Bone marrow aspirate smear.
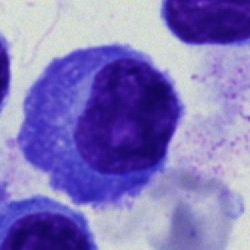
Morphology consistent with a plasmacyte.